Bone marrow aspirate smear:
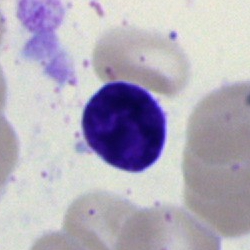Classification = lymphocyte.